Bone marrow aspirate smear.
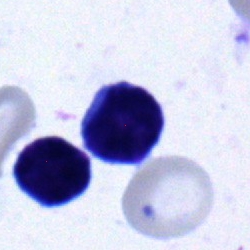 The cell shown is a lymphocyte.